Bone marrow aspirate smear:
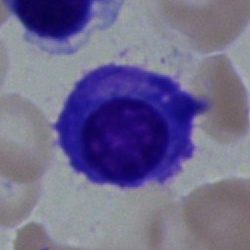

Specimen: bone marrow smear.
Cell: plasmacyte.
Lineage: lymphoid.